Bone marrow aspirate smear — 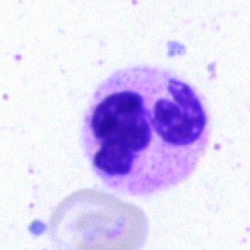

Morphology → neutrophil (segmented).